Peripheral blood smear; May Grünwald-Giemsa stain
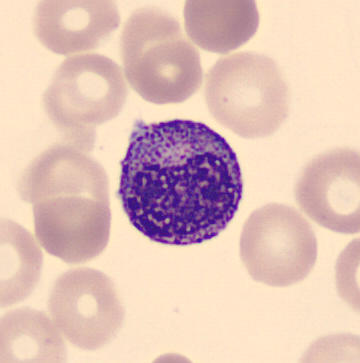 Morphology — myelocyte.